Bone marrow aspirate smear · May-Grünwald-Giemsa stain: 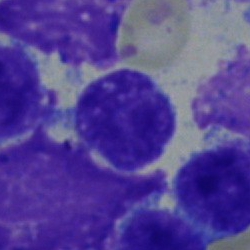

Impression → lymphocyte.